40× objective, oil immersion · bone marrow aspirate smear · cropped around one cell:
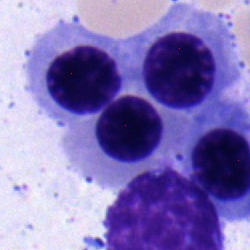Nucleated red cell.